250×250 px · brightfield microscopy, 40× oil immersion · bone marrow aspirate smear.
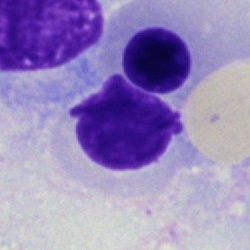
Morphology — artefact.